Field centered on one cell. Bone marrow smear. 40× oil immersion
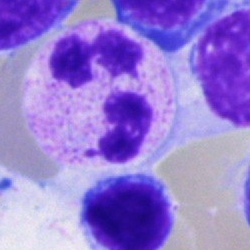Morphology consistent with a neutrophil (segmented).